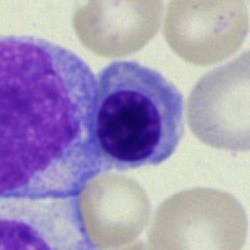 Nucleated red blood cell.